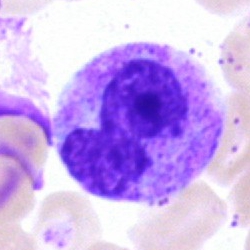 Bone marrow aspirate smear, cell at the center — neutrophil (segmented).